Bone marrow smear; field centered on one cell.
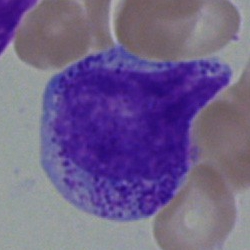

Specimen: bone marrow smear.
Cell: myelocyte.
Lineage: myeloid.